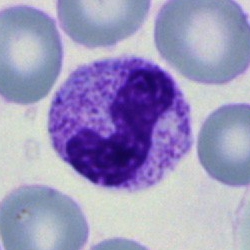The cell is neutrophil (segmented).